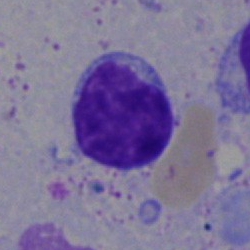 Single-cell crop from a bone marrow smear: lymphocyte.